250 by 250 pixels. Brightfield microscopy, 40× oil immersion. Bone marrow smear
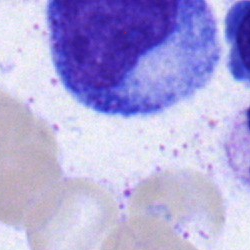
Cell at the center identified as a myelocyte.